Bone marrow smear. 40× objective, oil immersion. Single-cell crop
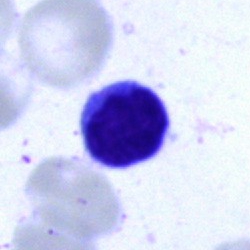
Morphological class — lymphocyte.